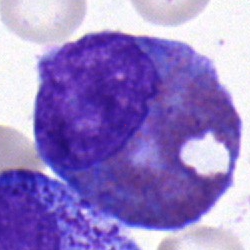Morphology → eosinophil.